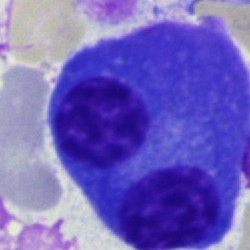
Q: What type of cell is this?
A: A plasma cell.